250×250 · 40× objective, oil immersion · bone marrow smear:
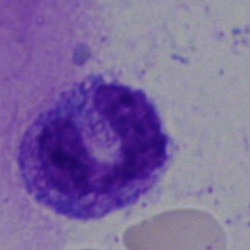
Cell type — polymorphonuclear neutrophil.